Bone marrow smear — 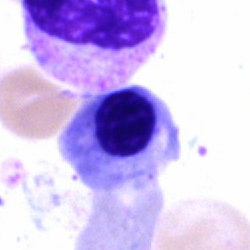
Q: What cell is this?
A: It is an erythroblast.